Image size 250×250 · bone marrow smear — 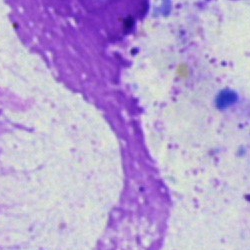 Cell: artifact.